Peripheral blood smear
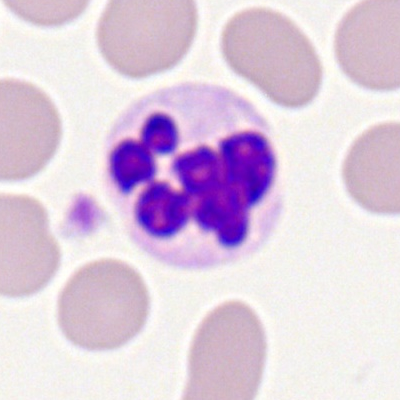
Morphology → segmented neutrophil.